May-Grünwald-Giemsa stain; bone marrow aspirate smear: 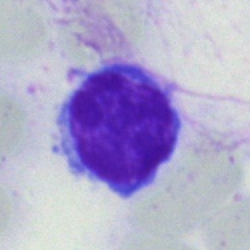
Cell type — lymphocyte.